Bone marrow smear
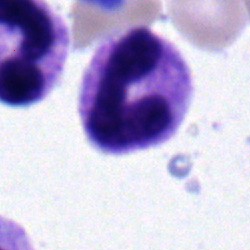 This is a neutrophil (band).